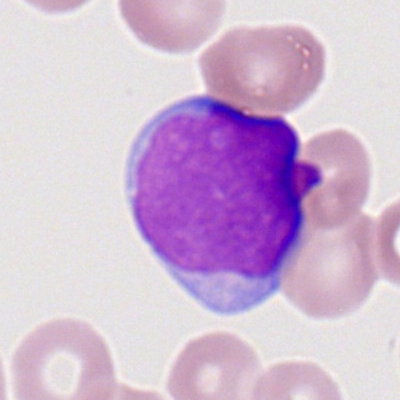Specimen: peripheral blood smear.
Morphological class: myeloblast.
Lineage: myeloid.